Brightfield microscopy, 40× oil immersion · bone marrow smear — 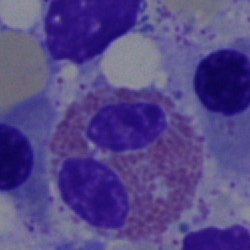 Cell: eosinophil.